Bone marrow aspirate smear
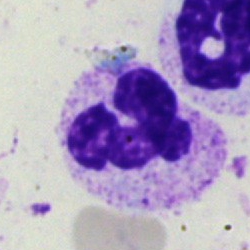 Cell — neutrophil (segmented).